Bone marrow smear — 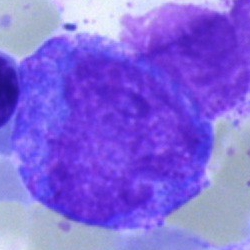
Showing a progranulocyte.